Bone marrow aspirate smear: 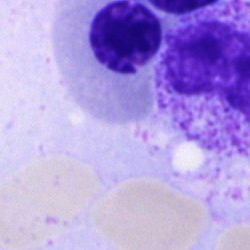

Showing a nucleated red blood cell.